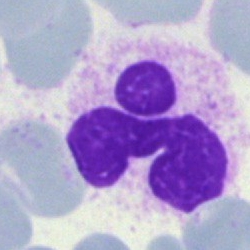Classification — polymorphonuclear neutrophil.